250×250; 40× oil immersion; bone marrow aspirate smear
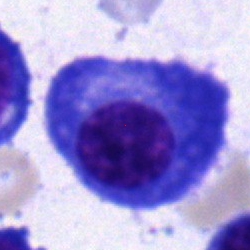
Cell = plasma cell.